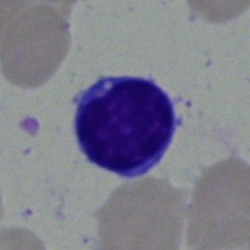 Cell type = lymphocyte.